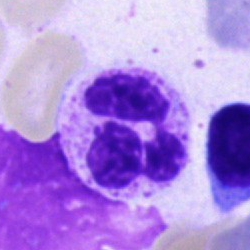

Impression — segmented neutrophil.